Brightfield microscopy, 40× oil immersion. Bone marrow smear. 250×250 — 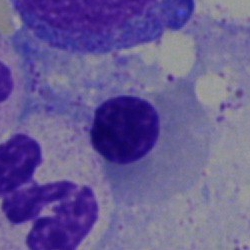

This is an erythroblast.